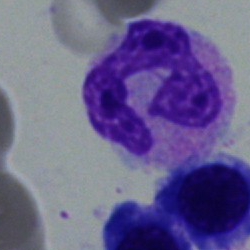
Impression — band neutrophil.